Bone marrow smear · Pappenheim-stained.
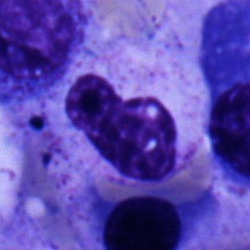Cell: band-form neutrophil.